Bone marrow smear. Single-cell crop. MGG-stained: 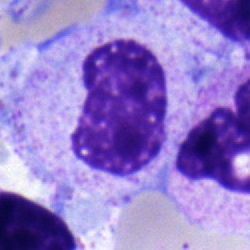
Cell type: metamyelocyte.